Bone marrow smear. May-Grünwald-Giemsa/Pappenheim stain — 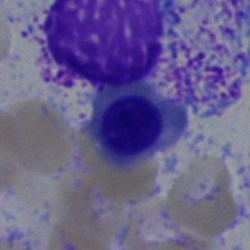

Classification: nucleated red blood cell.